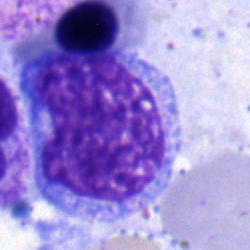

Impression → monocyte.